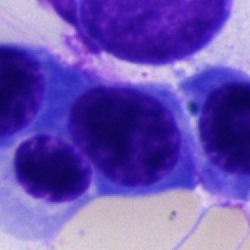
Bone marrow aspirate smear, cell at the center — erythroblast.